Single-cell crop. Bone marrow aspirate smear.
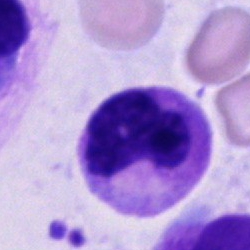Specimen: bone marrow smear.
Morphological class: segmented neutrophil.